Brightfield, 40× oil-immersion objective; bone marrow smear
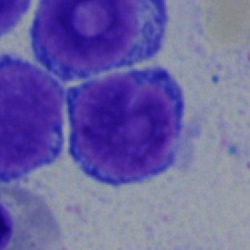 Q: What cell is this?
A: It is a lymphocyte.